Bone marrow smear — 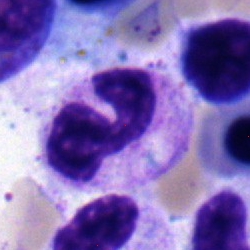This is a neutrophil (band).